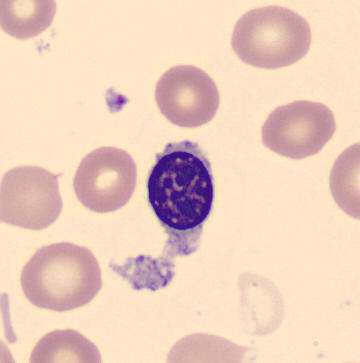

Peripheral blood smear. {"cell_type": "normoblast", "lineage": "erythroid"}